Single-cell crop; bone marrow aspirate smear: 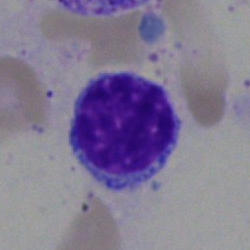Morphology consistent with a lymphocyte.